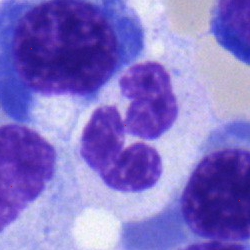Cell at the center identified as a polymorphonuclear neutrophil.